Bone marrow aspirate smear — 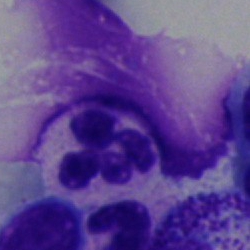
Cell at the center identified as a neutrophil (segmented).